Peripheral blood film
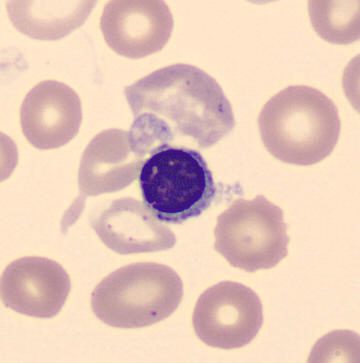Morphology → nucleated red blood cell.